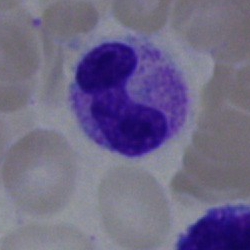

Specimen: bone marrow aspirate smear.
Cell: stab cell.